Bone marrow smear
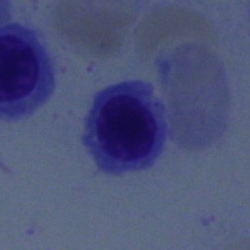
Classification = nucleated red cell.